Bone marrow smear.
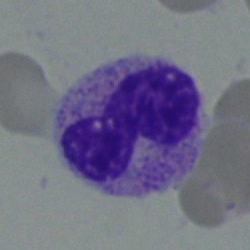
Band-form neutrophil.